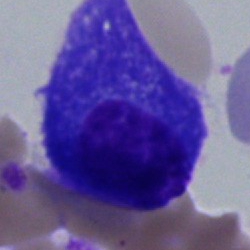
A plasma cell.